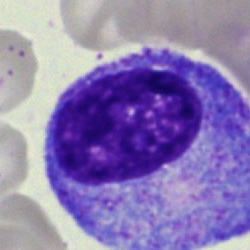Cell at the center identified as a progranulocyte.